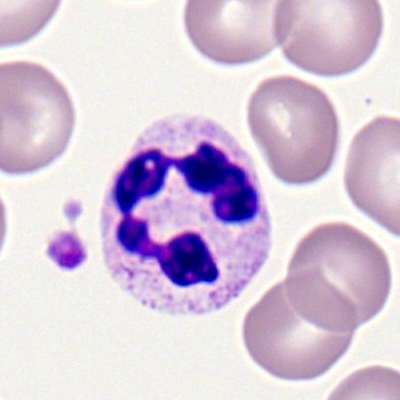

Single-cell crop from a peripheral blood smear: segmented neutrophil.